250×250 px; bone marrow aspirate smear
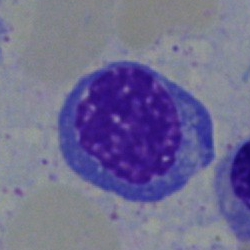 Impression → nucleated red cell.